40× oil immersion · bone marrow aspirate smear.
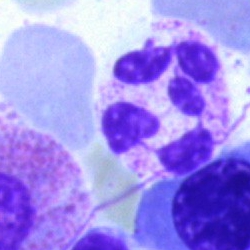 Q: What cell is this?
A: It is a segmented neutrophil.